Bone marrow smear — 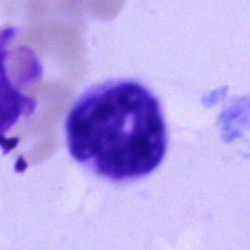

This is a neutrophil (segmented).